Bone marrow smear — 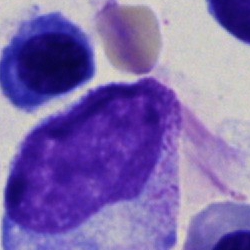
Specimen: bone marrow smear.
Cell type: myelocyte.